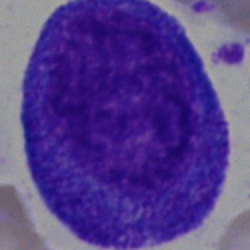The morphological class is progranulocyte.